Bone marrow smear — 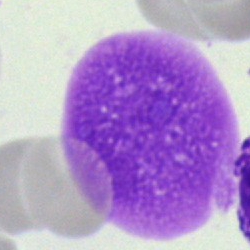 Classification = artefact.